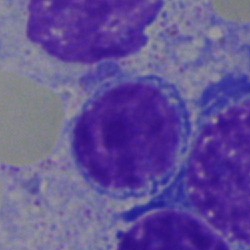
Bone marrow smear showing a lymphocyte.